Bone marrow smear — 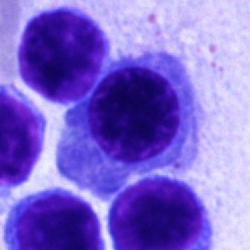

Morphology consistent with an erythroblast.